Cell of interest centered in the field · bone marrow smear · 40× oil immersion — 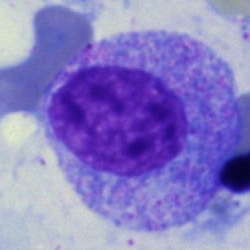Cell at the center identified as a promyelocyte.